Bone marrow aspirate smear · 250 by 250 pixels · May-Grünwald-Giemsa/Pappenheim stain
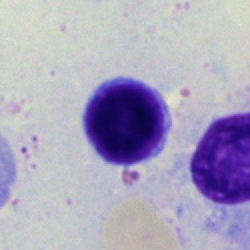
Classification = lymphocyte.